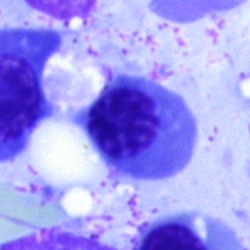 Q: What cell is this?
A: It is a normoblast.